Bone marrow smear
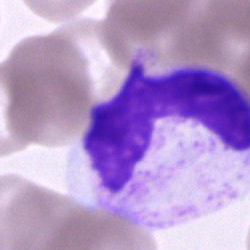 Neutrophil (band).